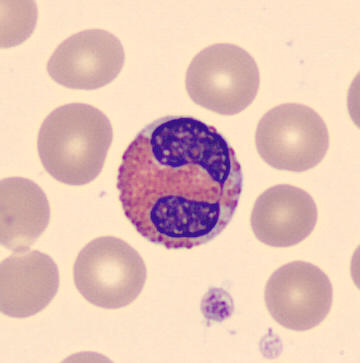
Peripheral blood film · MGG-stained · cropped around one cell.
Cell: eosinophil.